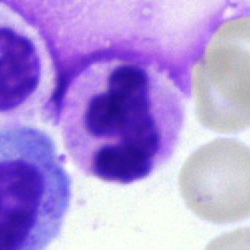 Bone marrow aspirate smear, cell at the center — polymorphonuclear neutrophil.